Bone marrow smear — 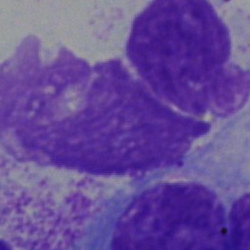

Specimen: bone marrow aspirate smear.
Cell type: artifact.